Cell of interest centered in the field. Bone marrow smear — 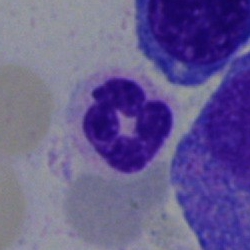

Cell at the center identified as a polymorphonuclear neutrophil.